Bone marrow aspirate smear — 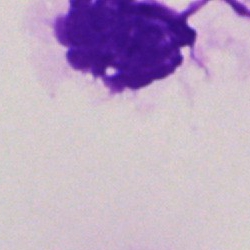
Specimen: bone marrow smear.
Morphological class: artifact.